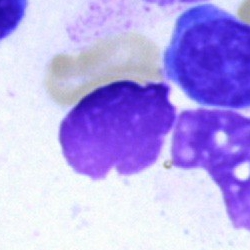Specimen: bone marrow smear.
Cell type: artifact.